Peripheral blood smear. 100× oil immersion
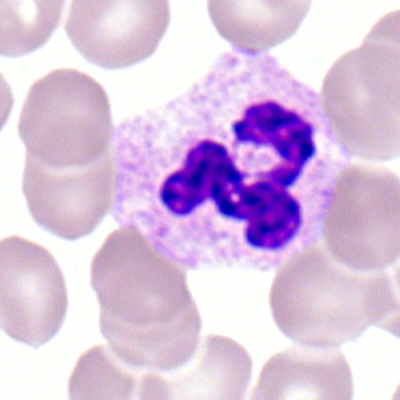

Specimen: peripheral blood film.
Cell: segmented neutrophil.
Lineage: myeloid.